Image size 250×250; brightfield, 40× oil-immersion objective; bone marrow aspirate smear
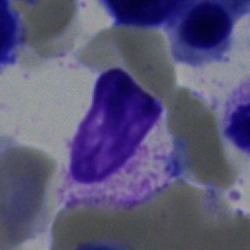
Cell at the center identified as an artifact.